Bone marrow smear; brightfield, 40× oil-immersion objective — 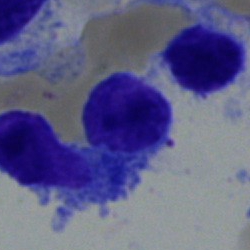
Impression — lymphocyte.